40× oil immersion; bone marrow aspirate smear; 250 by 250 pixels
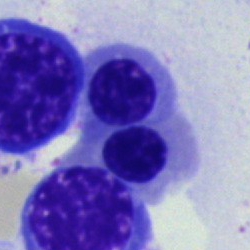 Morphology consistent with a normoblast.